Single-cell crop; brightfield, 40× oil-immersion objective; bone marrow aspirate smear: 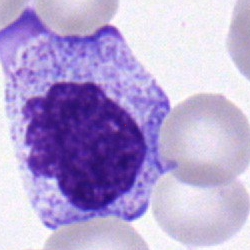 Morphological class: myelocyte.